Bone marrow aspirate smear
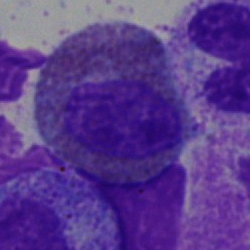 Cell at the center identified as an eosinophilic granulocyte.